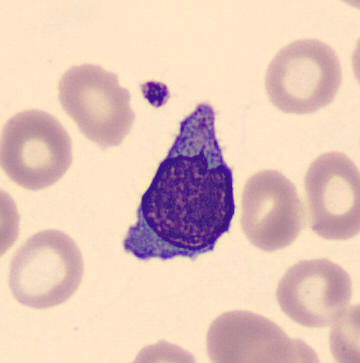 Acquisition: Peripheral blood smear. MGG-stained. Lymphocyte.